Bone marrow smear:
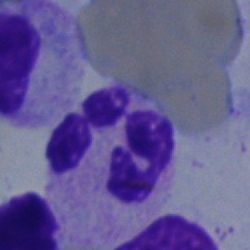
Cell at the center identified as a neutrophil (segmented).